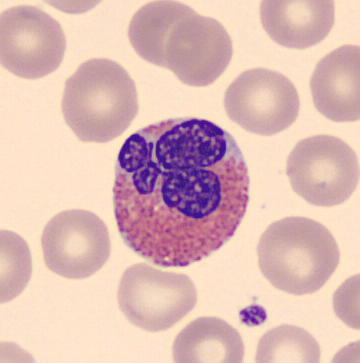The morphological class is eosinophil.

Single-cell crop; peripheral blood smear.